250×250; bone marrow aspirate smear: 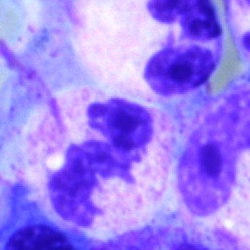
Morphological class: neutrophil (segmented).